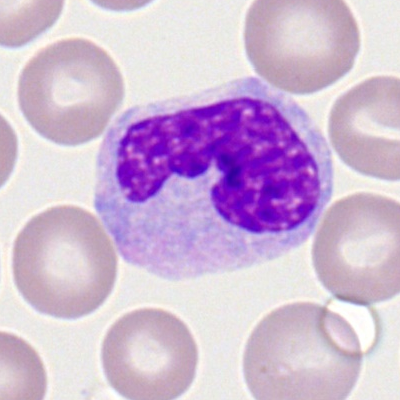
Classification = monocyte.